Bone marrow smear; 250×250 px; cropped around one cell
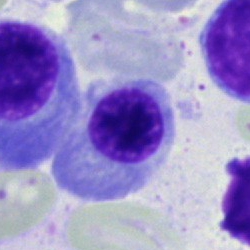Specimen: bone marrow smear.
Morphological class: nucleated red blood cell.